Bone marrow aspirate smear
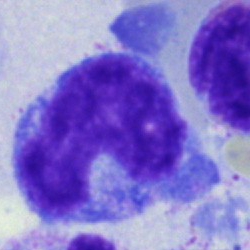
Morphology consistent with a monocyte.